Field centered on one cell; 40× oil immersion; bone marrow smear — 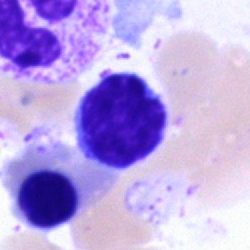 The cell shown is a lymphocyte.